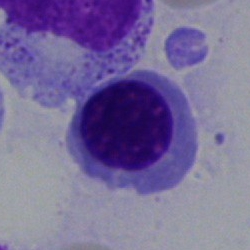
Cell type = normoblast.